Bone marrow aspirate smear — 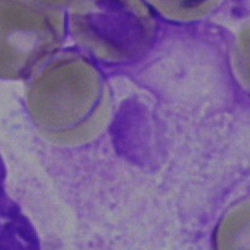This is an artefact.